Bone marrow aspirate smear
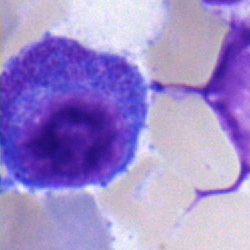
Q: What cell is this?
A: This is a proerythroblast.